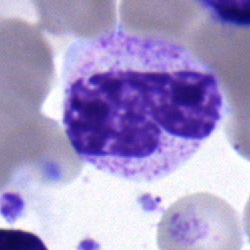

Morphology consistent with a band-form neutrophil.